Image size 250×250 · bone marrow smear · cropped around one cell:
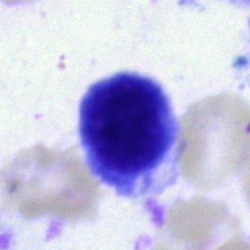 A lymphocyte.